Bone marrow aspirate smear: 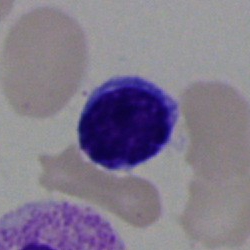Impression — lymphocyte.